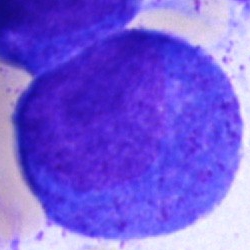
The cell is progranulocyte.